Bone marrow smear — 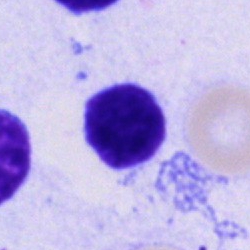
Cell: lymphocyte.